Single-cell crop; bone marrow aspirate smear
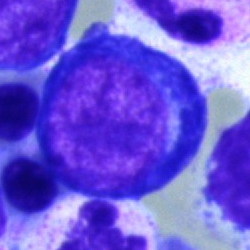

Specimen: bone marrow aspirate smear.
Classification: proerythroblast.
Lineage: erythroid.